250×250 px; brightfield, 40× oil-immersion objective; bone marrow smear.
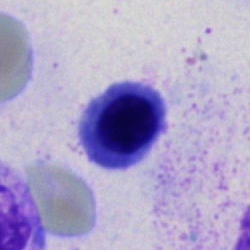 A nucleated red cell.